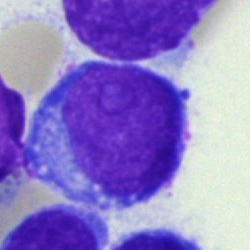{"cell_type": "blast"}